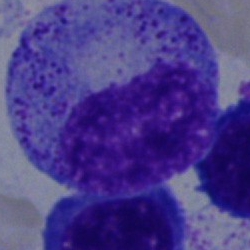
Morphological class: progranulocyte.